Field centered on one cell · bone marrow smear.
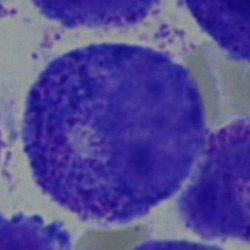 This is a progranulocyte.